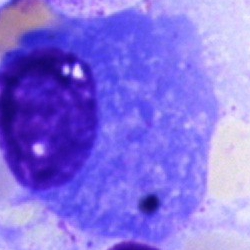

Plasmacyte.